Bone marrow smear.
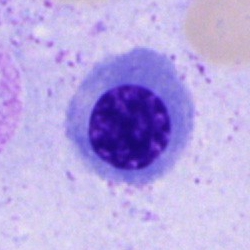

Cell: normoblast.